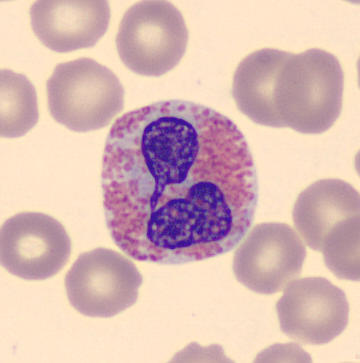Peripheral blood film, cell at the center — eosinophil.